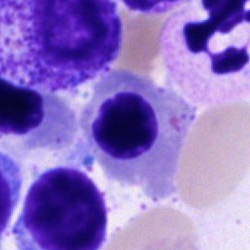 Bone marrow aspirate smear, cell at the center — nucleated red blood cell.